Peripheral blood smear. May Grünwald-Giemsa stain
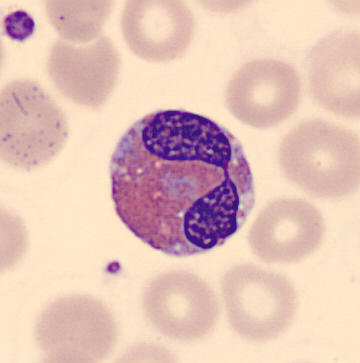

This is an eosinophil.